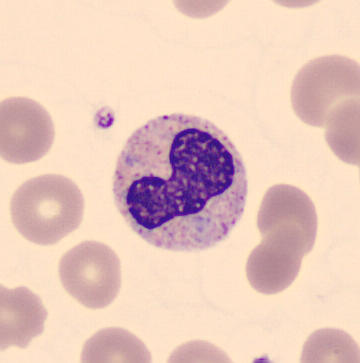

Morphological class = stab cell.

Acquisition: Peripheral blood film.